Brightfield microscopy, 40× oil immersion; bone marrow smear
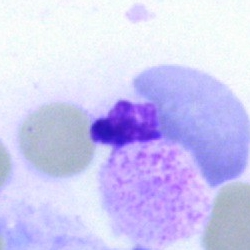

Morphology consistent with an artifact.